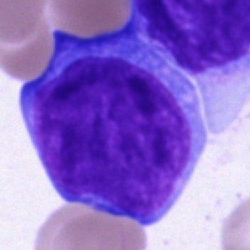

Q: What is shown here?
A: It is a blast.